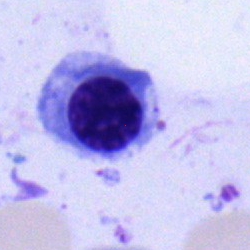

Impression → erythroblast.